Image size 250×250 · cropped around one cell · bone marrow smear.
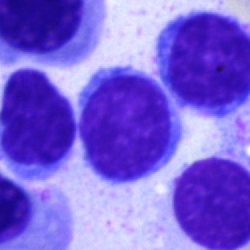The cell shown is a lymphocyte.